Bone marrow aspirate smear:
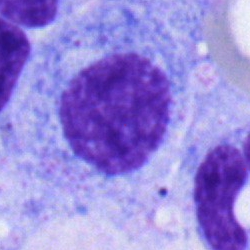
Impression → myelocyte.